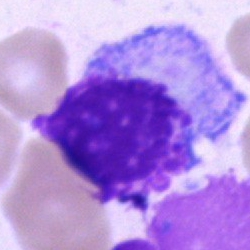
Impression — artifact.